May-Grünwald-Giemsa stain. Bone marrow smear
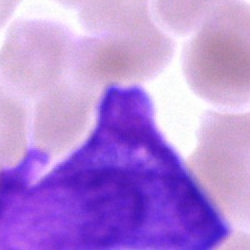

Specimen: bone marrow smear.
Cell: artefact.